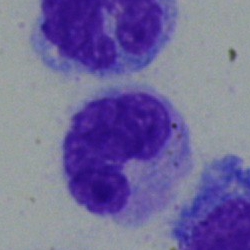
Q: What cell is this?
A: It is a metamyelocyte.